Peripheral blood film.
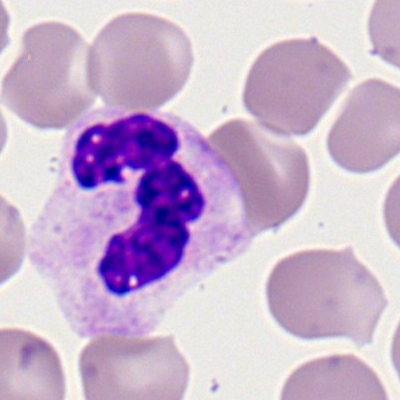 Neutrophil (segmented).